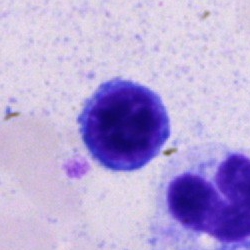Morphological class = nucleated red cell.